Bone marrow aspirate smear — 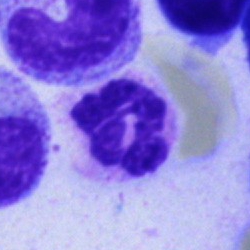 Showing a polymorphonuclear neutrophil.